Bone marrow aspirate smear; cell of interest centered in the field: 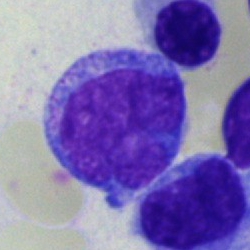
Morphological class — monocyte.